Bone marrow smear
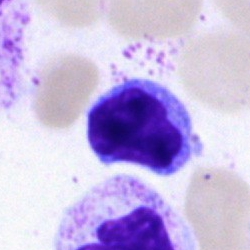Impression → lymphocyte.